40× objective, oil immersion. Cell of interest centered in the field. Bone marrow smear:
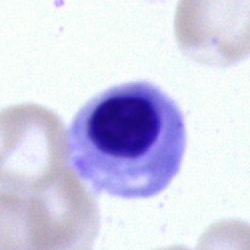

Specimen: bone marrow aspirate smear.
Cell type: nucleated red blood cell.
Lineage: erythroid.